Bone marrow smear — 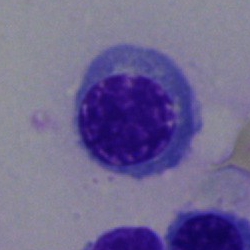

Classification = erythroblast.